Bone marrow aspirate smear — 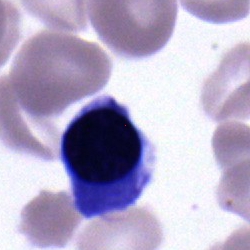Q: Identify the cell.
A: It is a normoblast.